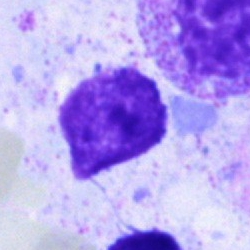
Q: What is shown here?
A: Artifact.